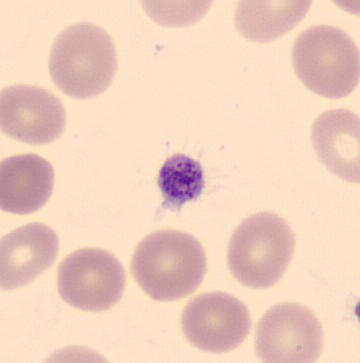 Q: What is shown here?
A: Platelet.

Preparation: Peripheral blood smear.